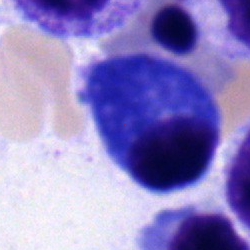Specimen: bone marrow smear.
Morphological class: plasma cell.
Lineage: lymphoid.